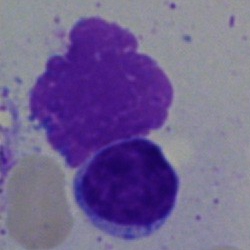
The classification is artefact.